Field centered on one cell; bone marrow smear.
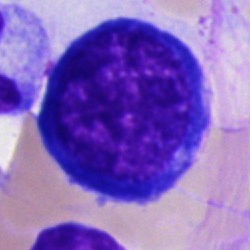

Specimen: bone marrow smear.
Classification: erythroblast.
Lineage: erythroid.